Peripheral blood smear: 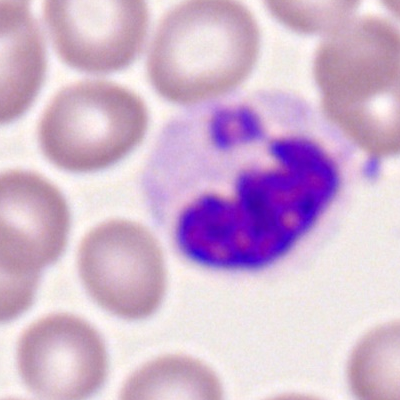 Cell = polymorphonuclear neutrophil.